Bone marrow aspirate smear — 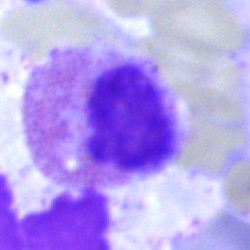 Specimen: bone marrow smear.
Classification: artifact.